Bone marrow smear:
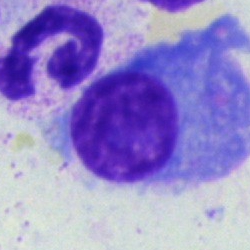Impression → plasma cell.